Bone marrow aspirate smear.
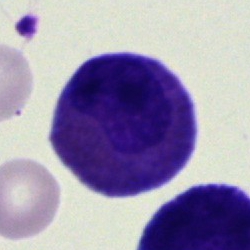An eosinophil.